250 by 250 pixels; bone marrow aspirate smear — 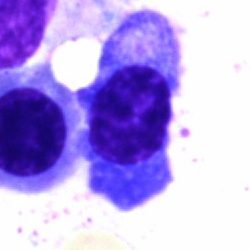Q: Which cell type is shown here?
A: It is a plasma cell.